Bone marrow aspirate smear · 250×250 · May-Grünwald-Giemsa/Pappenheim stain.
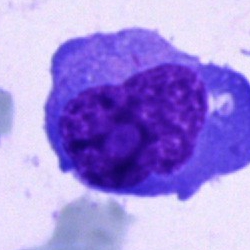 Impression → blast.